Brightfield, 40× oil-immersion objective. Bone marrow aspirate smear — 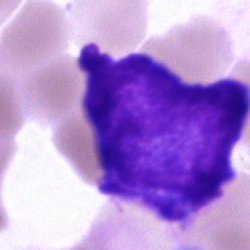Cell at the center identified as a blast.